Bone marrow smear; Pappenheim-stained: 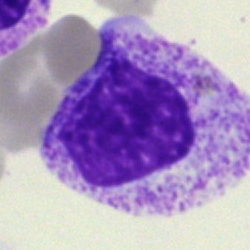
Impression — myelocyte.